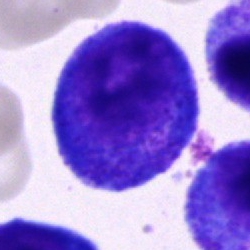
Morphology → promyelocyte.